Bone marrow smear
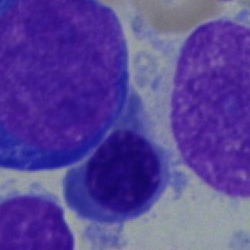 Cell at the center identified as an erythroblast.